Bone marrow smear — 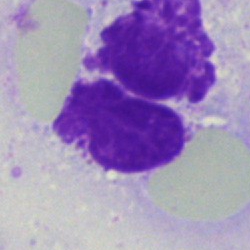 Showing an artefact.